250×250. Single-cell crop. Bone marrow aspirate smear: 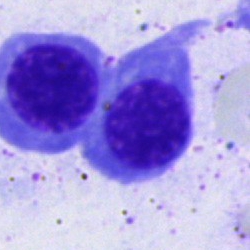
Specimen: bone marrow smear.
Cell type: erythroblast.
Lineage: erythroid.